Bone marrow aspirate smear. Field centered on one cell:
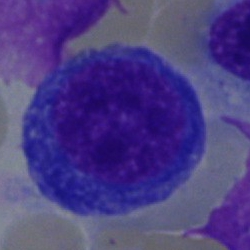 Q: What type of cell is this?
A: This is a pronormoblast.